40× objective, oil immersion · bone marrow aspirate smear:
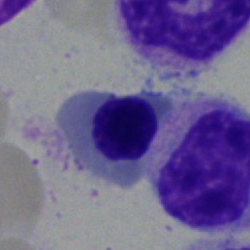{"cell_type": "normoblast"}